Bone marrow aspirate smear; 40× oil immersion: 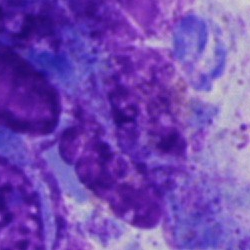Showing an artifact.